Bone marrow aspirate smear; brightfield, 40× oil-immersion objective; image size 250×250 — 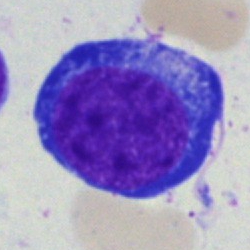

Q: What is the morphological classification of this cell?
A: This is a proerythroblast.